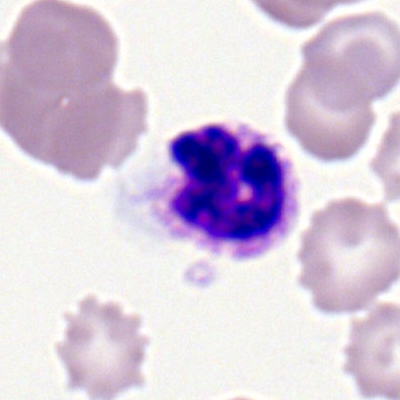

Cell: neutrophil (segmented).